Bone marrow aspirate smear; 250×250 px.
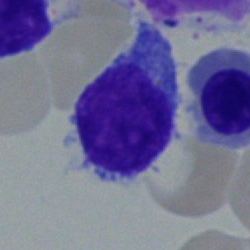 The cell type is lymphocyte.